Bone marrow aspirate smear · brightfield, 40× oil-immersion objective · MGG-stained.
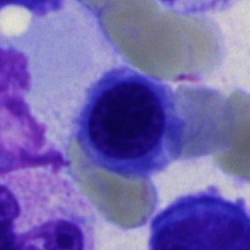

Q: Which cell type is shown here?
A: Erythroblast.